Peripheral blood film — 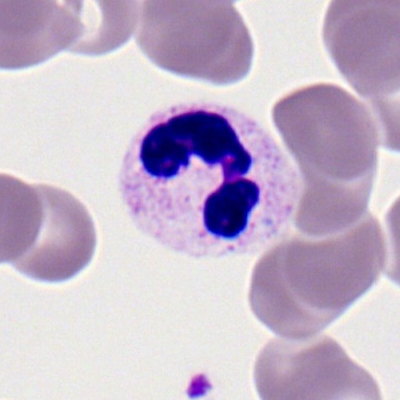 Morphological class — neutrophil (segmented).